Bone marrow aspirate smear.
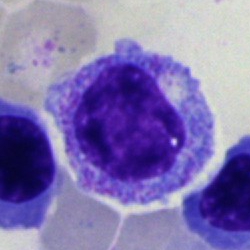
A myelocyte.